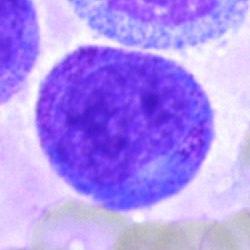
Classification — progranulocyte.